Bone marrow aspirate smear · 250×250 · Pappenheim-stained:
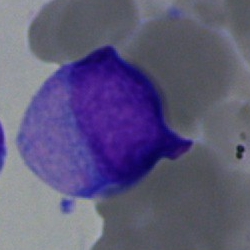 {"cell_type": "blast"}